Bone marrow smear; 250×250; brightfield microscopy, 40× oil immersion:
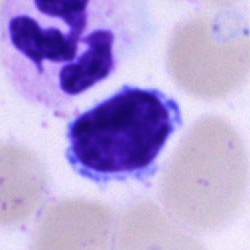

This is a lymphocyte.